Image size 250×250 · single-cell crop · bone marrow aspirate smear — 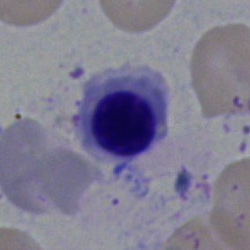

Morphology consistent with a nucleated red blood cell.